40× oil immersion. Bone marrow aspirate smear:
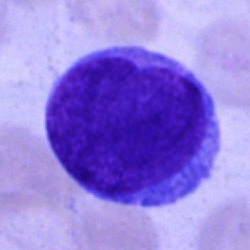 Specimen: bone marrow aspirate smear.
Morphological class: blast.